Bone marrow smear.
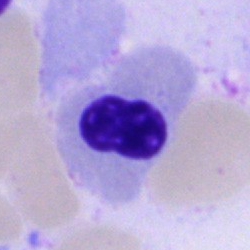 This is an erythroblast.